Bone marrow smear — 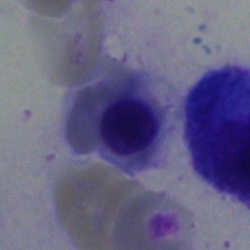
Cell at the center identified as an erythroblast.